May-Grünwald-Giemsa/Pappenheim stain; bone marrow aspirate smear — 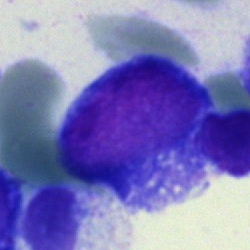 Morphology consistent with a blast.